Peripheral blood film. 400×400 — 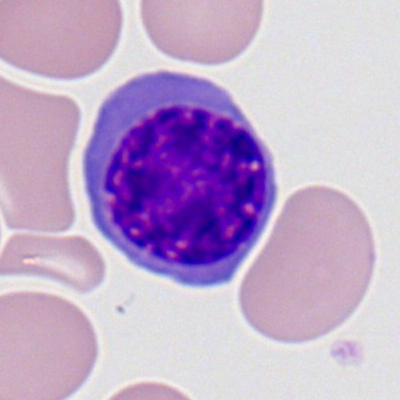Q: What is the morphological classification of this cell?
A: This is a nucleated red cell.